Image size 250×250 · bone marrow aspirate smear — 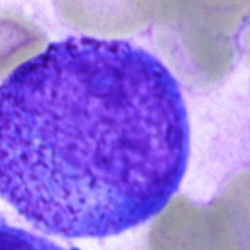

Morphology consistent with a progranulocyte.